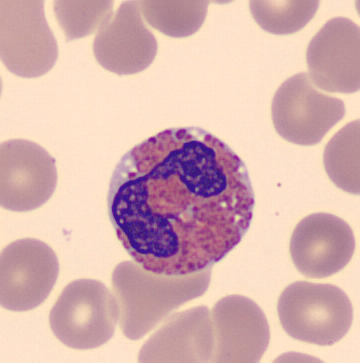

Q: Which cell type is shown here?
A: It is an eosinophil.

Preparation: Peripheral blood smear.